Bone marrow smear:
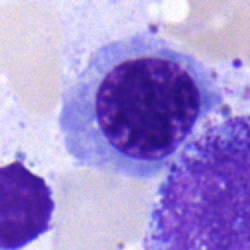
{"cell_type": "normoblast"}